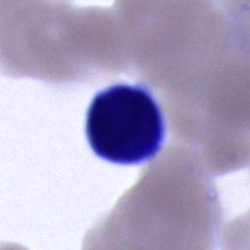

A lymphocyte on a bone marrow smear.